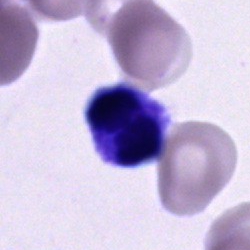

Impression — unidentifiable cell.